250×250. Bone marrow smear. Field centered on one cell:
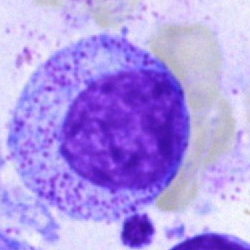 Classification = myelocyte.